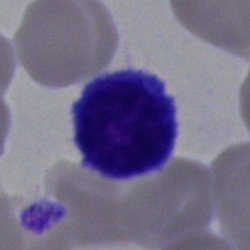Morphology → lymphocyte.